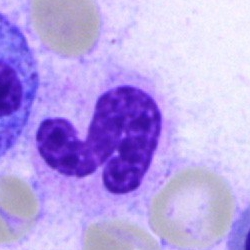
The cell shown is a polymorphonuclear neutrophil.